100× objective, oil immersion · peripheral blood film: 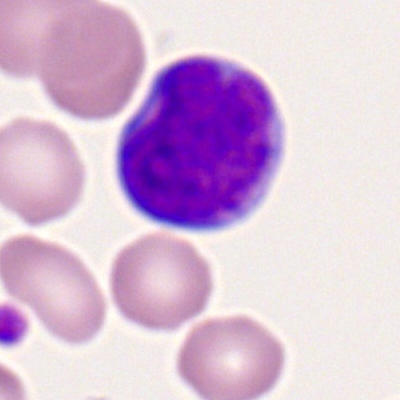Q: Which cell type is shown here?
A: This is a myeloblast.